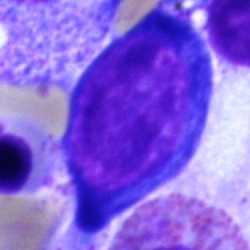
A proerythroblast.